Bone marrow aspirate smear:
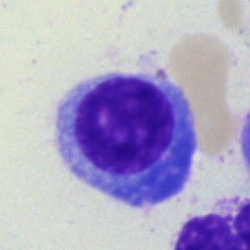 The cell type is plasma cell.